Bone marrow smear
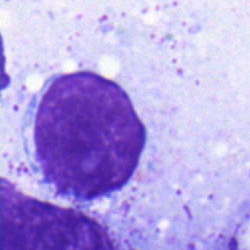

Classification — lymphocyte.